Bone marrow aspirate smear. Cropped around one cell: 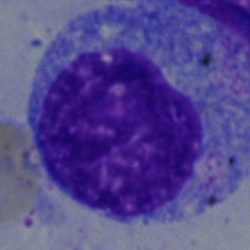

Showing a progranulocyte.